Bone marrow aspirate smear. Cropped around one cell: 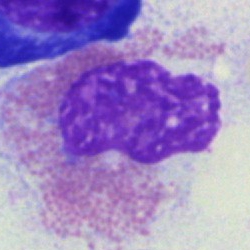

Specimen: bone marrow aspirate smear.
Cell: artifact.